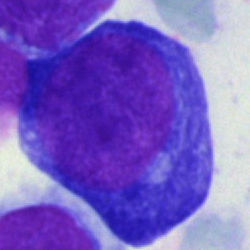 Cell: pronormoblast.